Bone marrow smear; MGG-stained; 250×250
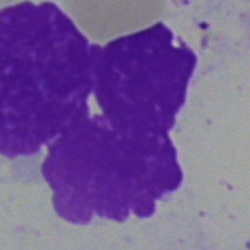 Morphological class: artifact.